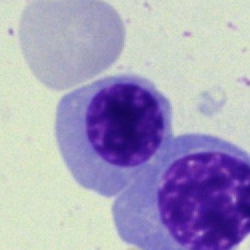 Morphology consistent with a normoblast.